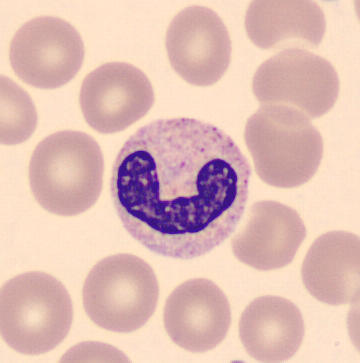

Peripheral blood film · 360×363 px · field centered on one cell.

A neutrophil (band).